Bone marrow smear. May-Grünwald-Giemsa/Pappenheim stain. Image size 250×250
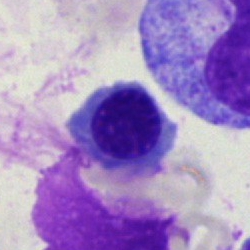An erythroblast.